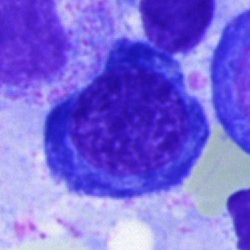Bone marrow smear showing a normoblast.